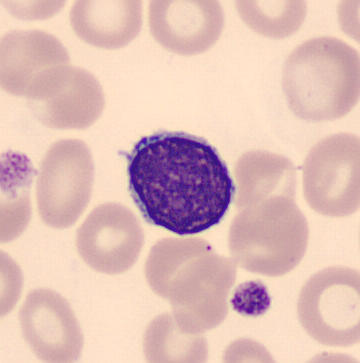 Identified as a lymphocyte.